Brightfield, 40× oil-immersion objective; bone marrow aspirate smear.
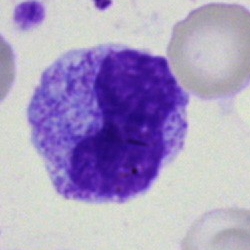This is a metamyelocyte.